Bone marrow smear: 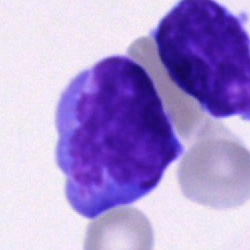

Specimen: bone marrow smear.
Morphological class: blast cell.